Bone marrow aspirate smear · May-Grünwald-Giemsa stain:
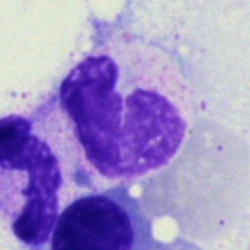
Q: What is shown here?
A: It is an artifact.